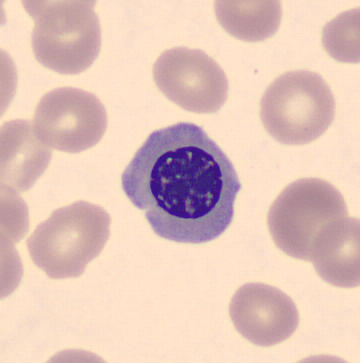
Morphology → nucleated red cell. 360×363 px. Peripheral blood film.